Bone marrow aspirate smear.
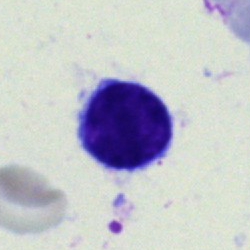 Lymphocyte.